Bone marrow aspirate smear — 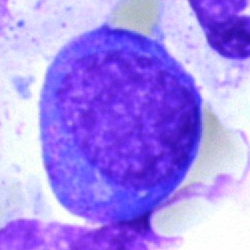Impression → progranulocyte.